Bone marrow smear:
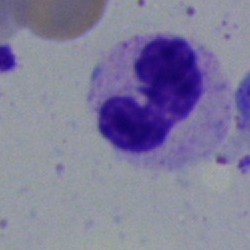
Cell = band-form neutrophil.